Bone marrow smear
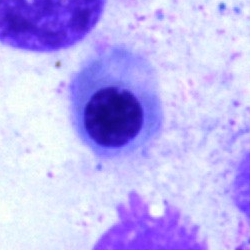 Showing a normoblast.